Peripheral blood smear. 100× oil immersion. 400×400: 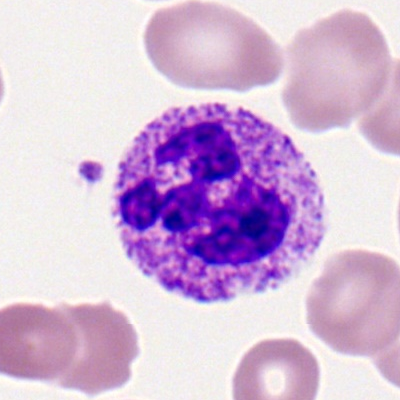 Segmented neutrophil.